Bone marrow aspirate smear; image size 250×250.
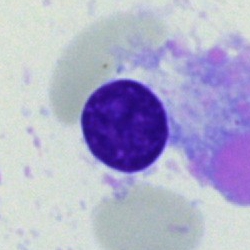

Classification: artifact.